Bone marrow aspirate smear. Brightfield microscopy, 40× oil immersion
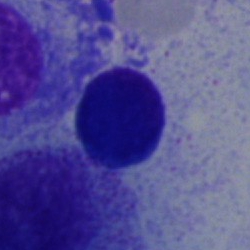Cell type = lymphocyte.